Bone marrow smear:
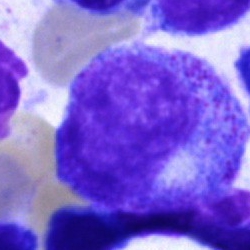

{"cell_type": "progranulocyte", "lineage": "myeloid"}